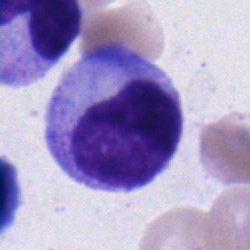 Impression → metamyelocyte.